Bone marrow smear: 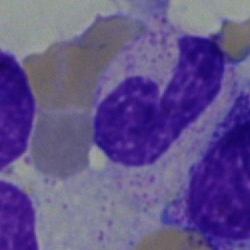Morphology consistent with a neutrophil (band).